Single-cell crop · bone marrow aspirate smear · May-Grünwald-Giemsa/Pappenheim stain: 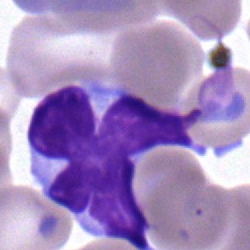Cell = lymphocyte.